Bone marrow smear.
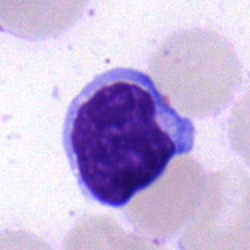

This is a lymphocyte.